Bone marrow aspirate smear — 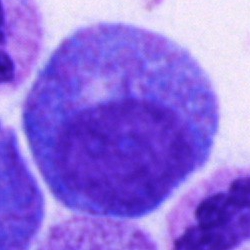Q: What type of cell is this?
A: Promyelocyte.